Bone marrow aspirate smear; May-Grünwald-Giemsa stain; 250×250
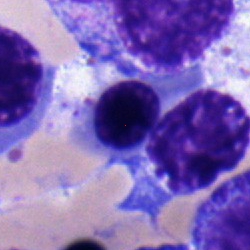
Q: What cell is this?
A: A lymphocyte.